Bone marrow smear — 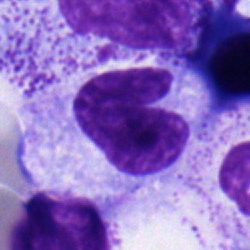

Specimen: bone marrow aspirate smear.
Morphological class: band neutrophil.
Lineage: myeloid.